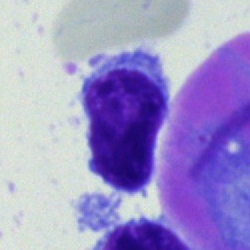 Impression — lymphocyte.